Bone marrow aspirate smear.
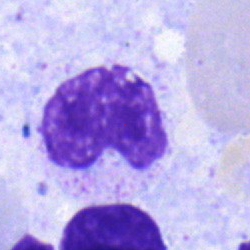
A stab cell.